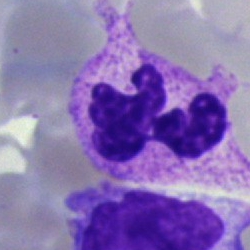

Showing a neutrophil (segmented).